Bone marrow smear:
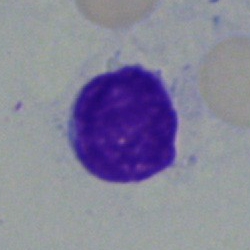 Morphology → lymphocyte.